May-Grünwald-Giemsa stain · bone marrow aspirate smear
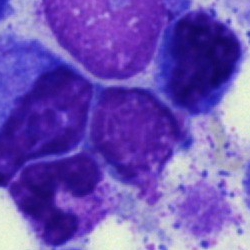 Morphological class = artefact.